Bone marrow aspirate smear:
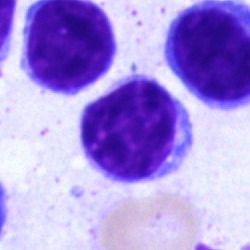This is a lymphocyte.